Bone marrow aspirate smear
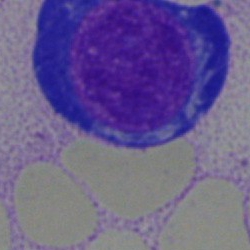Proerythroblast.